Brightfield microscopy, 40× oil immersion · 250 by 250 pixels · bone marrow smear.
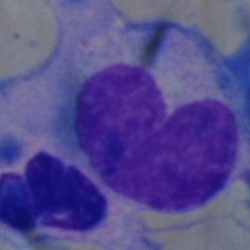

Q: Identify the cell.
A: This is a monocyte.